MGG-stained · 250×250 · bone marrow smear.
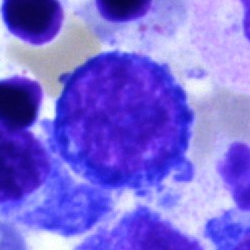

Morphology consistent with a proerythroblast.